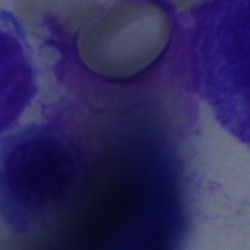
This is an artifact.